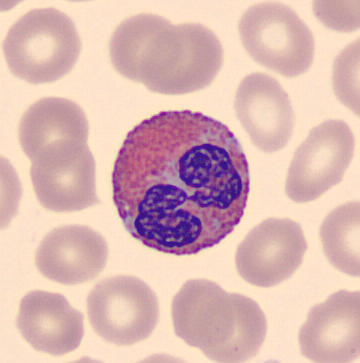
The classification is eosinophilic granulocyte.